Single-cell crop; bone marrow smear; image size 250×250: 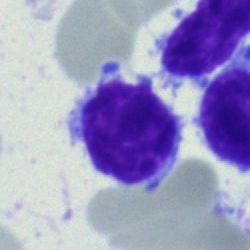 Q: What is the morphological classification of this cell?
A: Lymphocyte.